Bone marrow aspirate smear · cropped around one cell: 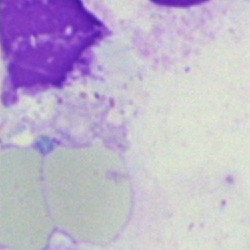

Impression — artefact.